Bone marrow aspirate smear.
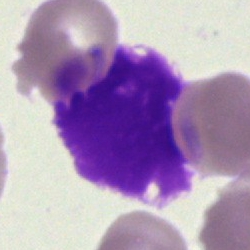
Classification = artifact.